Field centered on one cell. Bone marrow smear
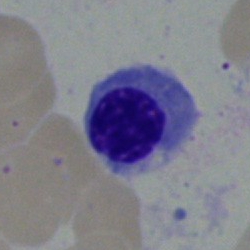This is a nucleated red cell.